Bone marrow aspirate smear. Pappenheim-stained.
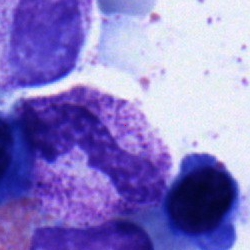 Morphology consistent with a band neutrophil.